250×250 px. Bone marrow aspirate smear. Pappenheim-stained — 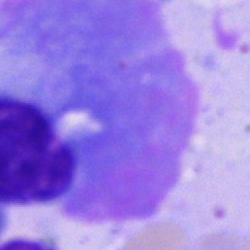

Classification = plasma cell.